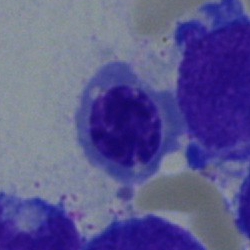 Q: What cell is this?
A: It is an erythroblast.